Peripheral blood film. Cell of interest centered in the field.
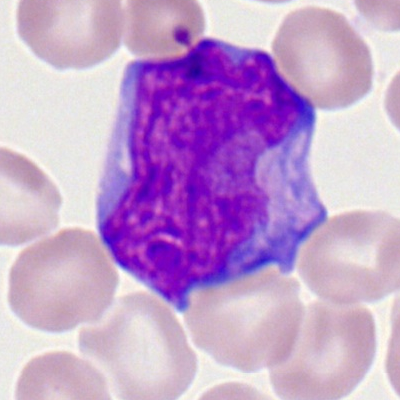Showing a myeloid blast.